Bone marrow smear — 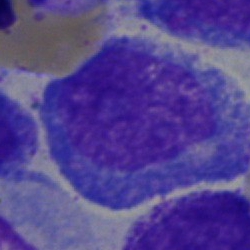Q: Identify the cell.
A: It is a promyelocyte.